Bone marrow smear.
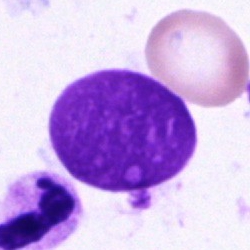Morphology consistent with an artifact.